Bone marrow aspirate smear; 40× objective, oil immersion — 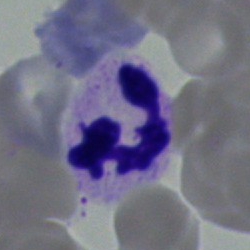 The cell shown is a segmented neutrophil.